40× oil immersion · bone marrow aspirate smear
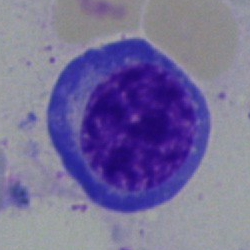 Classification: nucleated red cell.